250×250 px. Pappenheim-stained. Bone marrow smear — 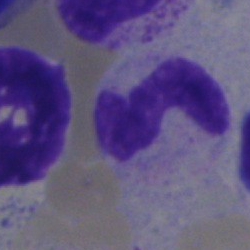
The cell is band-form neutrophil.